Bone marrow smear · May-Grünwald-Giemsa stain:
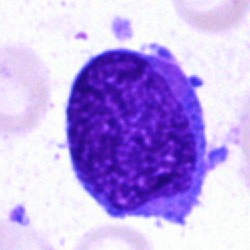

Cell type = blast.